Bone marrow aspirate smear
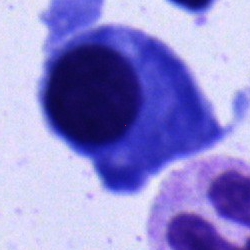
A plasma cell.